Bone marrow smear
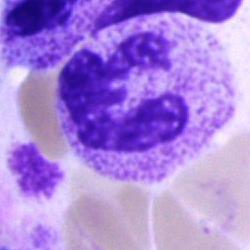
Q: What cell is this?
A: This is a polymorphonuclear neutrophil.